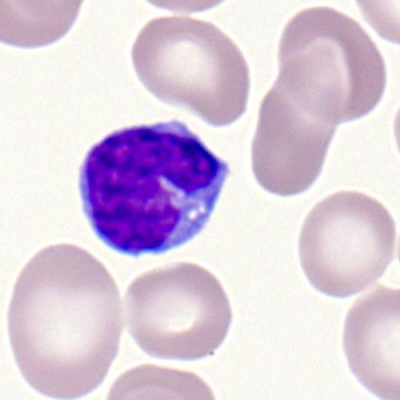

Specimen: peripheral blood smear.
Classification: typical lymphocyte.
Lineage: lymphoid.